Bone marrow smear:
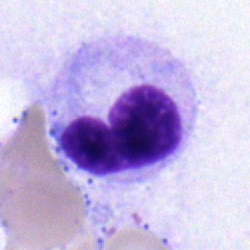

Cell: metamyelocyte.